Bone marrow aspirate smear.
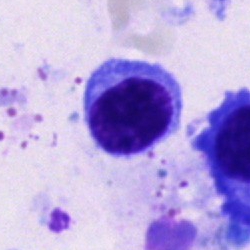

Impression → lymphocyte.